Bone marrow aspirate smear — 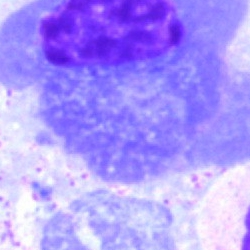Cell type — plasma cell.